Bone marrow smear:
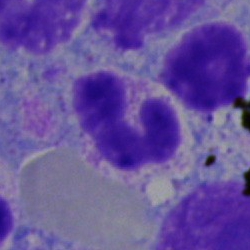
Showing a segmented neutrophil.